Bone marrow aspirate smear.
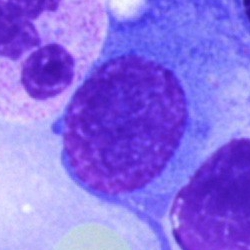
{"cell_type": "plasma cell"}